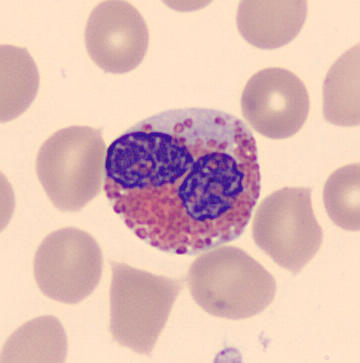
Acquisition: Peripheral blood smear.
Showing an eosinophil.